Brightfield, 100× oil-immersion objective · peripheral blood film:
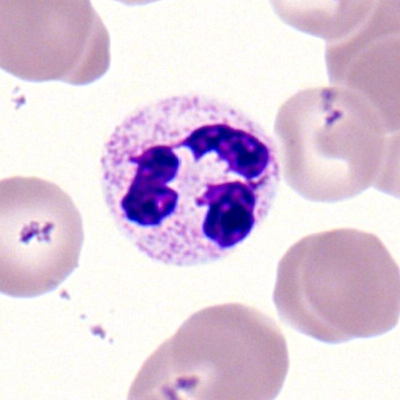

Q: What cell is this?
A: A segmented neutrophil.